Bone marrow smear.
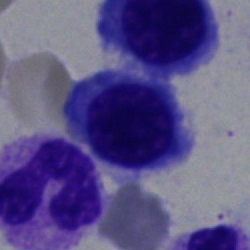
Morphological class = nucleated red blood cell.